Bone marrow smear; cell of interest centered in the field; MGG-stained
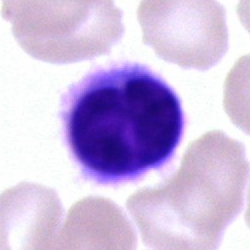
Impression → hairy cell.